May-Grünwald-Giemsa/Pappenheim stain. Bone marrow aspirate smear.
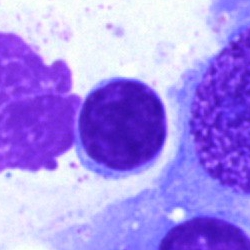 The cell is lymphocyte.